Bone marrow aspirate smear · brightfield microscopy, 40× oil immersion: 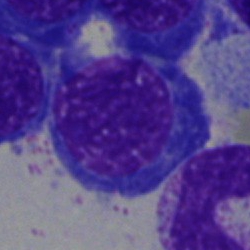

{"cell_type": "normoblast"}